Bone marrow smear.
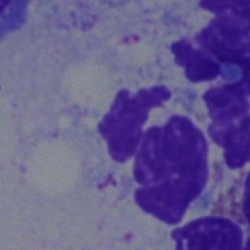

Morphology → artifact.